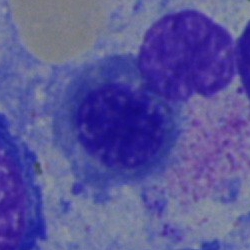 A normoblast.